Bone marrow smear: 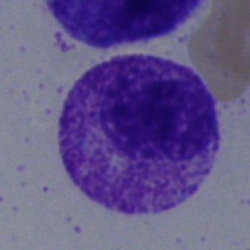

The cell is metamyelocyte.